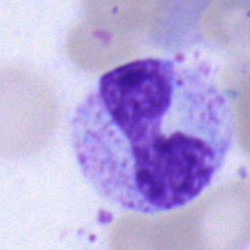 Morphology → stab cell.